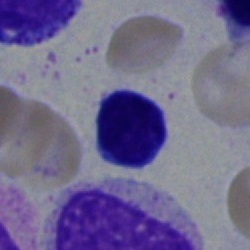
Q: Identify the cell.
A: This is a lymphocyte.